Cropped around one cell · bone marrow aspirate smear · May-Grünwald-Giemsa stain.
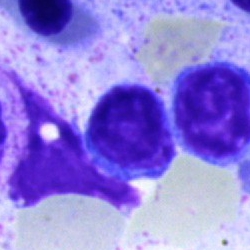 Q: What type of cell is this?
A: This is a lymphocyte.